Bone marrow smear · Pappenheim-stained · field centered on one cell
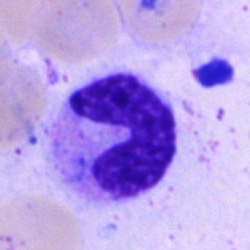Q: What is the morphological classification of this cell?
A: This is a stab cell.